Bone marrow aspirate smear:
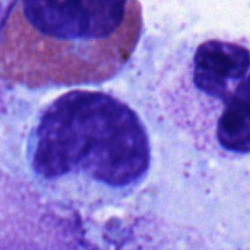 Q: What type of cell is this?
A: It is a metamyelocyte.